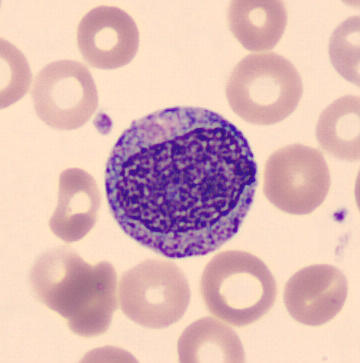 Morphology consistent with a progranulocyte. Acquisition: Peripheral blood smear; 360×363 px.